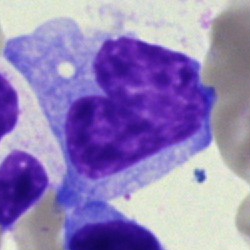{"cell_type": "monocyte", "lineage": "myeloid"}